Image size 250×250. Bone marrow smear
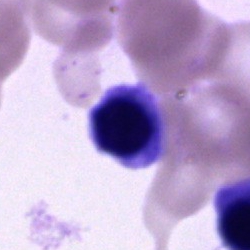
The cell is unidentifiable cell.